Bone marrow smear:
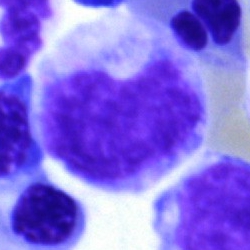
Morphology consistent with a promyelocyte.